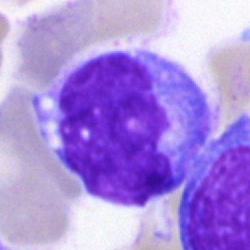
The classification is monocyte.